Bone marrow smear:
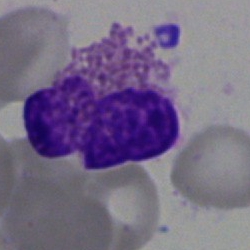An eosinophil.